May-Grünwald-Giemsa stain; bone marrow smear:
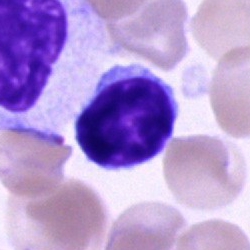

Morphological class = lymphocyte.